Brightfield microscopy, 40× oil immersion; bone marrow smear: 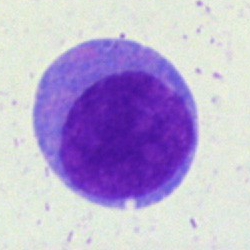
The cell shown is a blast.